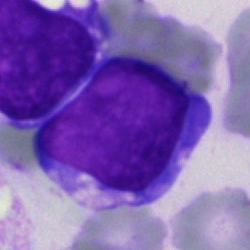 Bone marrow aspirate smear, cell at the center — blast.